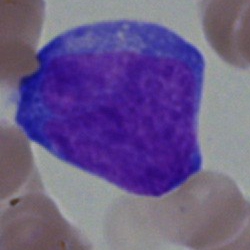
Morphological class: blast.